Brightfield microscopy, 40× oil immersion · bone marrow smear
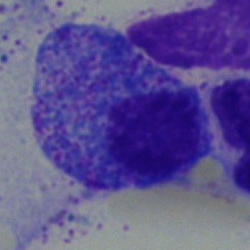Cell at the center identified as a myelocyte.